40× oil immersion · bone marrow smear:
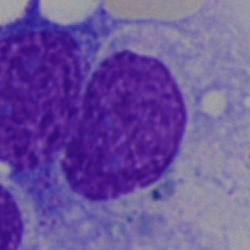
Classification — artifact.